Bone marrow smear:
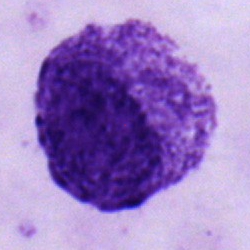This is a myelocyte.